Bone marrow aspirate smear.
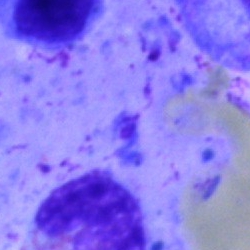
Cell — artifact.